Bone marrow smear
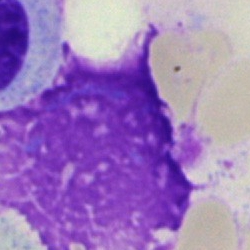
Cell = artefact.